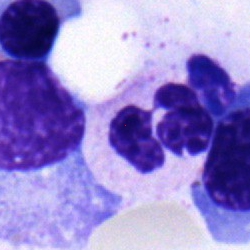
Bone marrow smear showing a polymorphonuclear neutrophil.